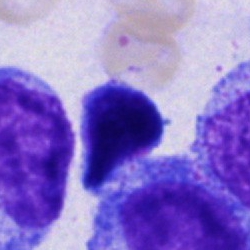 {"cell_type": "unidentifiable cell"}